Bone marrow smear; single-cell crop; 250×250: 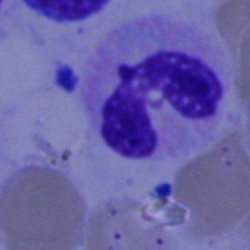
A segmented neutrophil.